Bone marrow aspirate smear
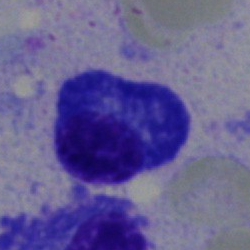
The cell shown is a plasmacyte.